Bone marrow smear — 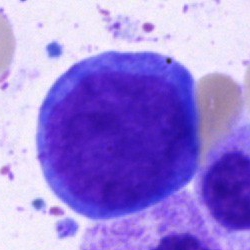
Cell type — proerythroblast.